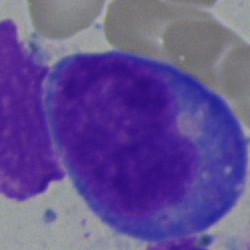 Specimen: bone marrow aspirate smear.
Cell: blast.